Bone marrow aspirate smear
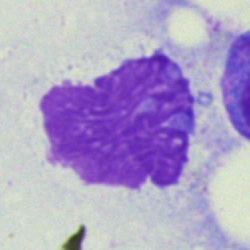Morphology → artefact.